Single-cell crop. Bone marrow aspirate smear. MGG-stained
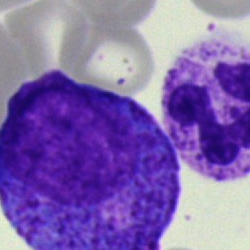Q: What is shown here?
A: Progranulocyte.